250×250; bone marrow aspirate smear:
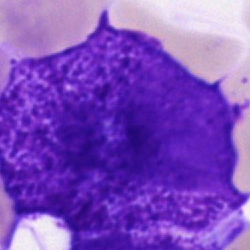
Q: What type of cell is this?
A: A blast cell.